Bone marrow smear.
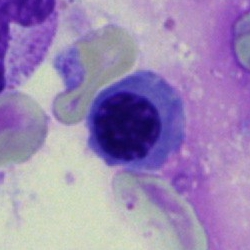 Morphology → normoblast.